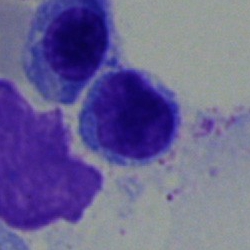Specimen: bone marrow aspirate smear.
Cell type: lymphocyte.
Lineage: lymphoid.